Bone marrow aspirate smear — 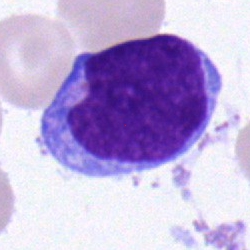Q: Identify the cell.
A: This is a blast cell.